Bone marrow aspirate smear. Brightfield, 40× oil-immersion objective. May-Grünwald-Giemsa stain:
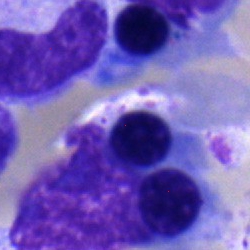Q: Identify the cell.
A: Erythroblast.